Bone marrow smear; Pappenheim-stained; 250×250 px:
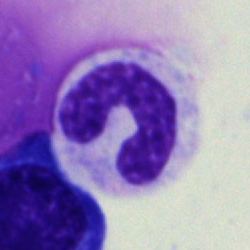
Band-form neutrophil.